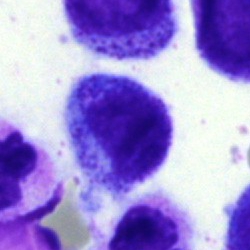
Specimen: bone marrow smear.
Cell type: myelocyte.